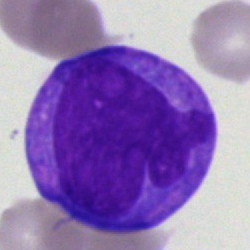
Classification: blast.